Bone marrow aspirate smear
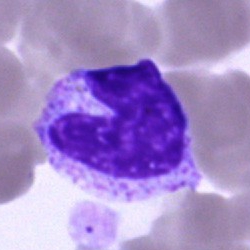Specimen: bone marrow smear.
Morphological class: neutrophil (band).